Bone marrow aspirate smear. 250×250. 40× oil immersion
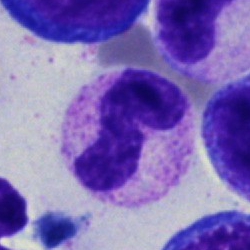

The cell type is neutrophil (band).